Peripheral blood film · image size 400×400 — 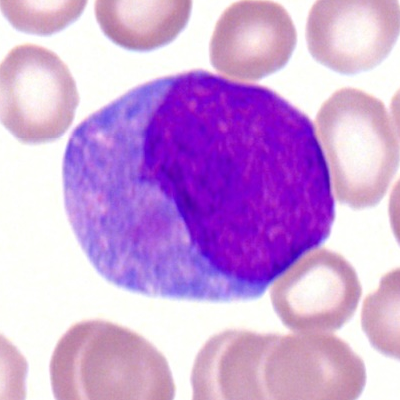Cell at the center identified as a myeloid blast.